Bone marrow smear · image size 250×250 — 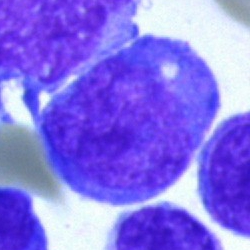
Showing a blast cell.